Bone marrow smear · single-cell crop:
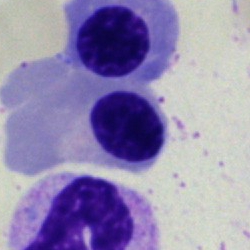Cell type: nucleated red blood cell.